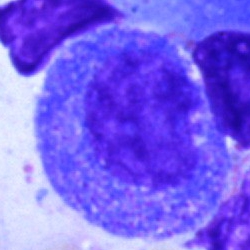
The cell shown is a promyelocyte.